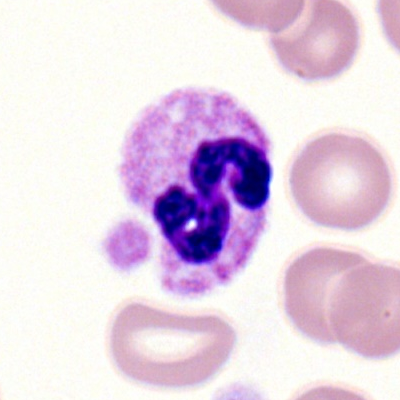{"cell_type": "polymorphonuclear neutrophil"}